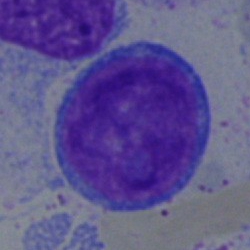The cell shown is a blast.